Bone marrow aspirate smear — 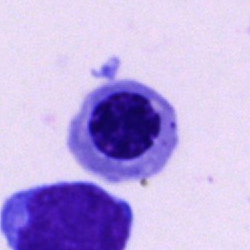Specimen: bone marrow smear.
Classification: nucleated red blood cell.
Lineage: erythroid.